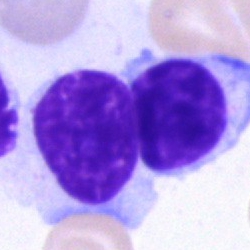 Cell: lymphocyte.